Peripheral blood smear — 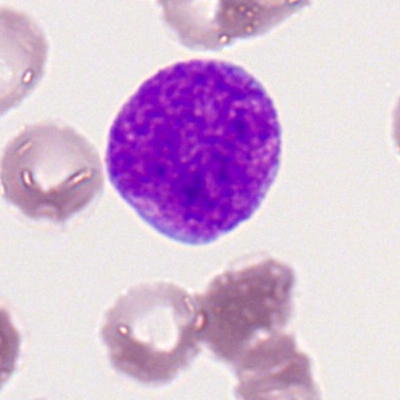
Showing a myeloblast.